Peripheral blood film — 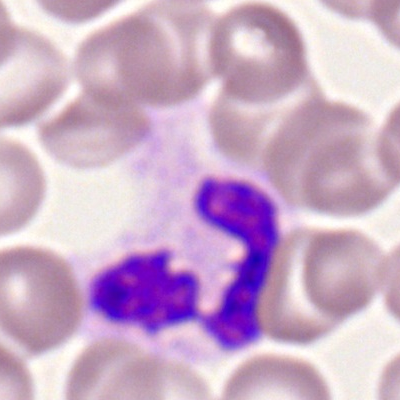 {"cell_type": "polymorphonuclear neutrophil"}